Bone marrow aspirate smear
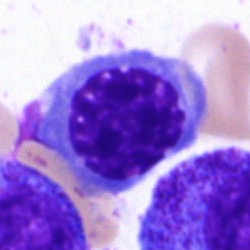
Morphological class — normoblast.